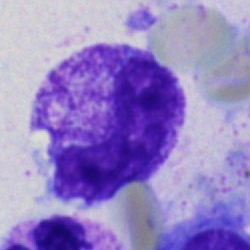Cell type: neutrophil (band).